Single-cell crop; 40× objective, oil immersion; bone marrow smear — 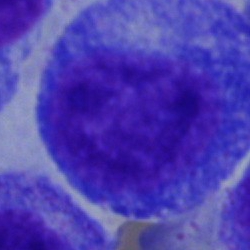
Impression — promyelocyte.